Bone marrow aspirate smear
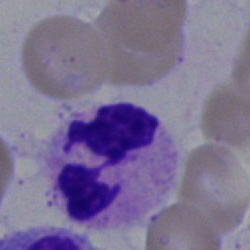Cell — neutrophil (segmented).